Peripheral blood smear; imaged on a CellaVision DM96 analyser: 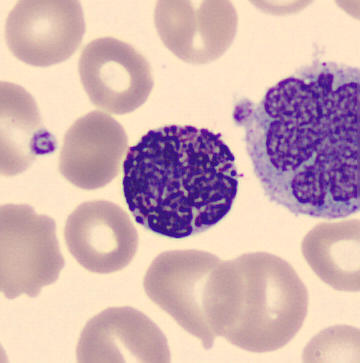

Specimen: peripheral blood film.
Cell: basophil.
Lineage: myeloid.